Bone marrow aspirate smear — 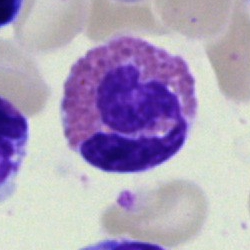 Showing an eosinophil.